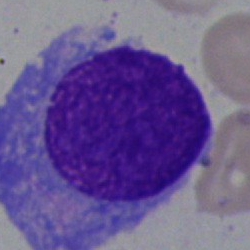
Morphological class = artefact.